Bone marrow smear — 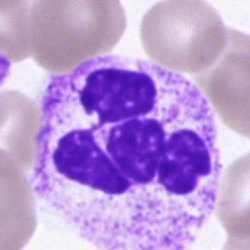Cell: polymorphonuclear neutrophil.